Bone marrow aspirate smear
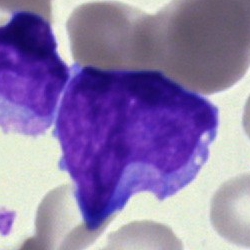

Q: What cell is this?
A: It is a blast.